Field centered on one cell · peripheral blood film · CellaVision DM96.
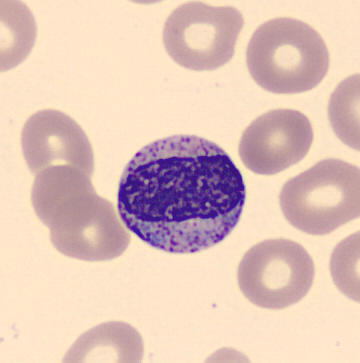 Q: Identify the cell.
A: This is a metamyelocyte.